Bone marrow aspirate smear; 40× objective, oil immersion — 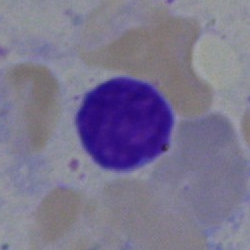

Specimen: bone marrow aspirate smear.
Classification: lymphocyte.
Lineage: lymphoid.